Field centered on one cell. Bone marrow smear. MGG-stained
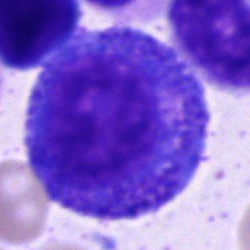 Morphology consistent with a progranulocyte.